Bone marrow smear: 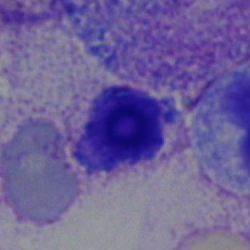Showing a lymphocyte.